Bone marrow smear: 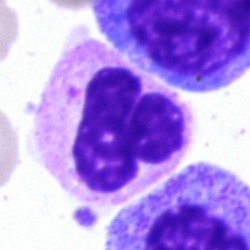

Morphology consistent with a neutrophil (segmented).